Bone marrow aspirate smear. Pappenheim-stained. Single-cell crop: 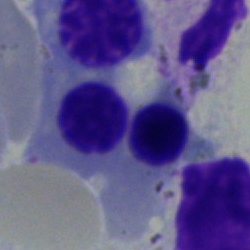Cell — nucleated red cell.